Bone marrow smear · 250×250 · May-Grünwald-Giemsa stain — 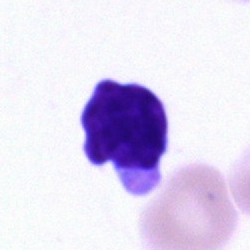
Q: What is shown here?
A: Lymphocyte.